Bone marrow smear · field centered on one cell · 250 by 250 pixels.
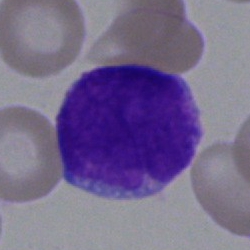 Showing a blast cell.